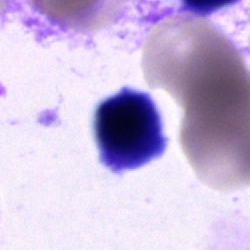

Impression → unidentifiable cell.